Brightfield microscopy, 40× oil immersion; bone marrow smear:
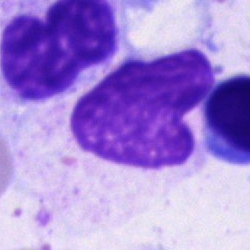

Morphological class — artefact.